Bone marrow aspirate smear · 250×250 px · cropped around one cell:
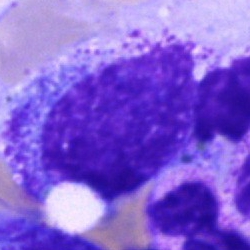
Q: What is shown here?
A: It is a promyelocyte.